Romanowsky stain. Peripheral blood smear:
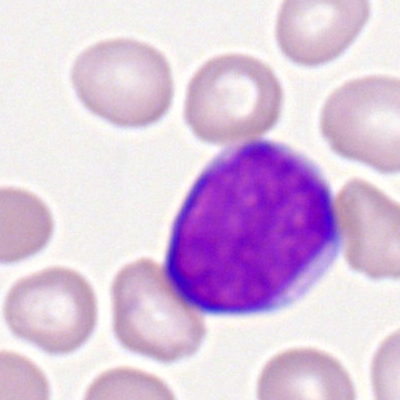 Cell — myeloid blast.